Bone marrow aspirate smear · 40× objective, oil immersion:
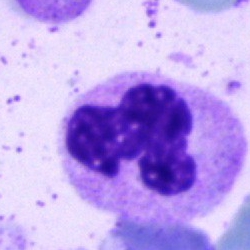Morphological class — segmented neutrophil.